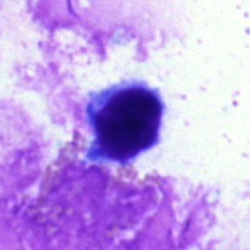 Impression — lymphocyte.